Bone marrow smear.
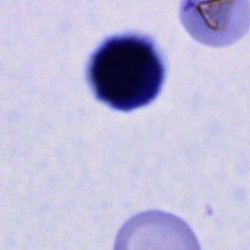

An unidentifiable cell.